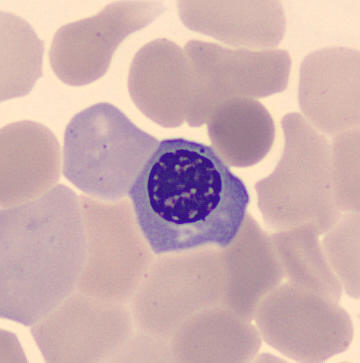
Specimen: peripheral blood smear.
Morphological class: nucleated red blood cell.
Lineage: erythroid. Preparation: 360 by 363 pixels.